Bone marrow smear — 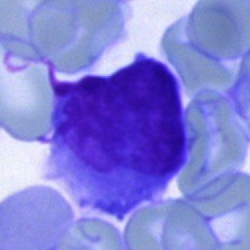 Specimen: bone marrow smear.
Cell type: lymphocyte.